250 by 250 pixels. Single-cell crop. Bone marrow smear.
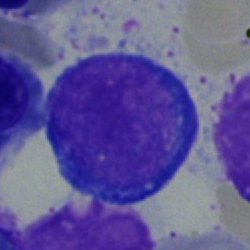
The cell shown is a pronormoblast.